Peripheral blood smear — 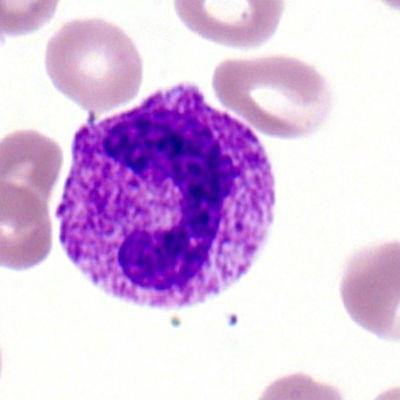

{"cell_type": "polymorphonuclear neutrophil"}